MGG-stained; 250×250; bone marrow smear.
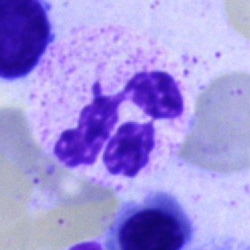 Morphology consistent with a segmented neutrophil.